Bone marrow aspirate smear:
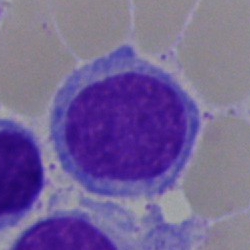 Morphology consistent with a lymphocyte.